Bone marrow smear. Pappenheim-stained: 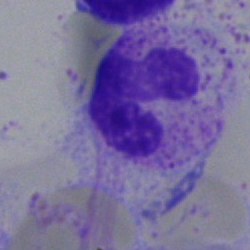
The cell shown is a segmented neutrophil.